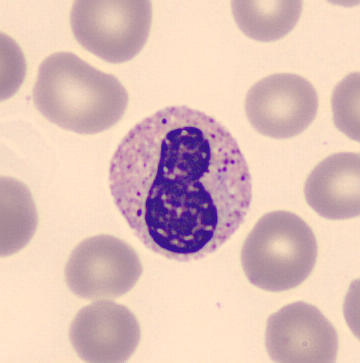Preparation: Peripheral blood smear · May-Grünwald-Giemsa-stained · single-cell crop.
Morphological class = stab cell.